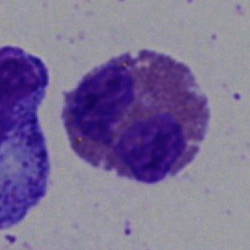
Cell — eosinophil.